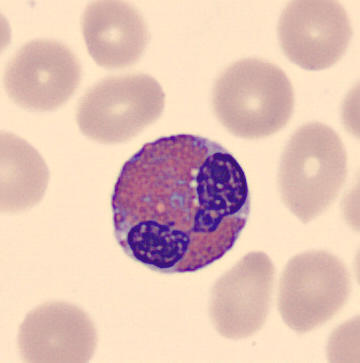 Peripheral blood film.
The morphological class is eosinophilic granulocyte.